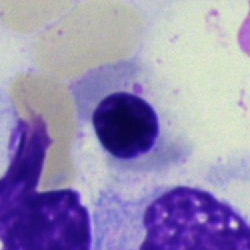

Cell = erythroblast.